Bone marrow smear:
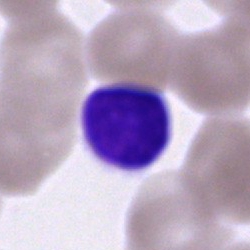Showing a lymphocyte.